Field centered on one cell. Peripheral blood film
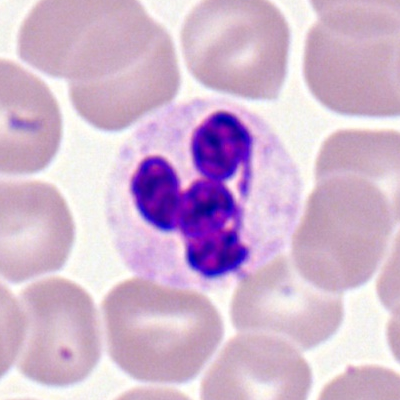{"cell_type": "neutrophil (segmented)", "lineage": "myeloid"}